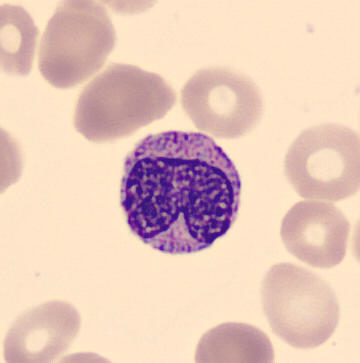

Specimen: peripheral blood smear.
Classification: metamyelocyte.
Lineage: myeloid.

May Grünwald-Giemsa stain.